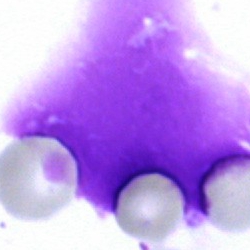Impression → artefact.